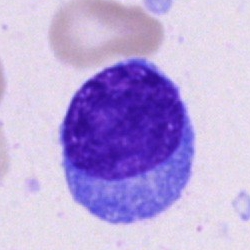
Bone marrow aspirate smear, cell at the center — plasma cell.